Bone marrow smear — 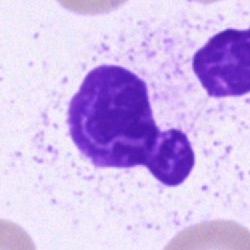 Artefact.